Field centered on one cell · bone marrow smear
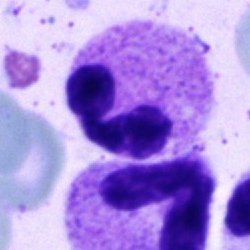

Classification — segmented neutrophil.